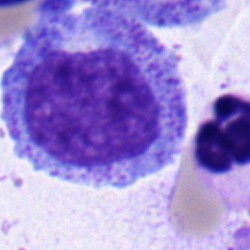
Specimen: bone marrow smear.
Classification: myelocyte.
Lineage: myeloid.